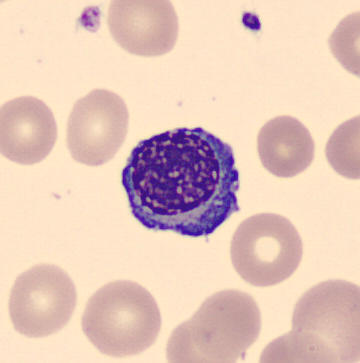

Q: Identify the cell.
A: It is a nucleated red blood cell.